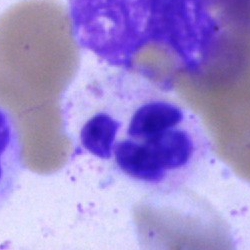 Morphology consistent with a polymorphonuclear neutrophil.